250×250 px; bone marrow smear:
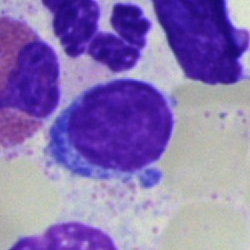Specimen: bone marrow smear.
Cell type: lymphocyte.